Bone marrow smear — 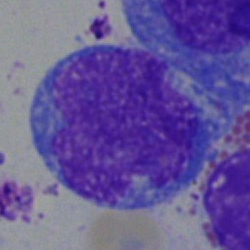
Showing a blast.